Bone marrow aspirate smear: 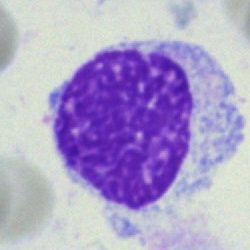
Morphology consistent with an artifact.